Bone marrow smear
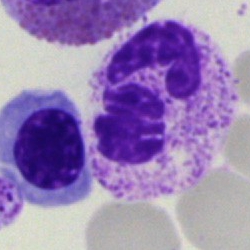 Q: Which cell type is shown here?
A: It is a neutrophil (segmented).